Single-cell crop. Bone marrow aspirate smear: 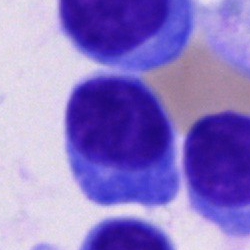
This is a plasma cell.